Image size 250×250 · bone marrow smear · field centered on one cell:
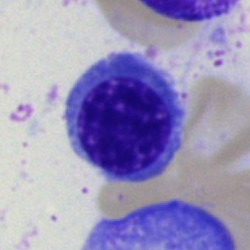

Classification — normoblast.